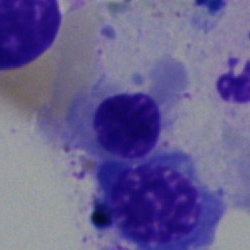 A nucleated red cell.